Bone marrow aspirate smear: 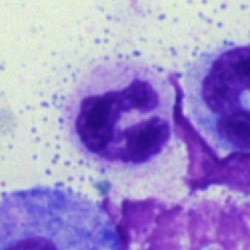

{"cell_type": "neutrophil (segmented)"}